MGG-stained; bone marrow aspirate smear.
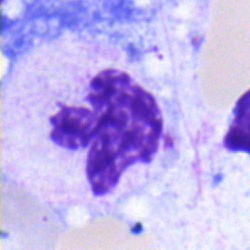

{"cell_type": "segmented neutrophil", "lineage": "myeloid"}